40× oil immersion; May-Grünwald-Giemsa stain; bone marrow aspirate smear
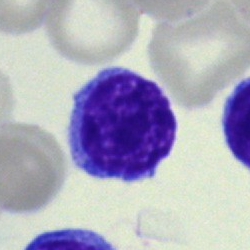 Q: Which cell type is shown here?
A: A lymphocyte.